Bone marrow aspirate smear · May-Grünwald-Giemsa/Pappenheim stain.
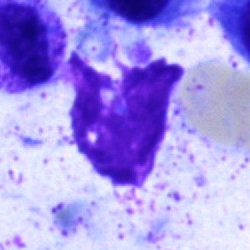

{"cell_type": "artefact"}